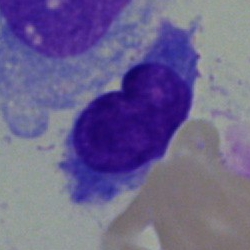
Specimen: bone marrow aspirate smear.
Cell: lymphocyte.